Bone marrow smear.
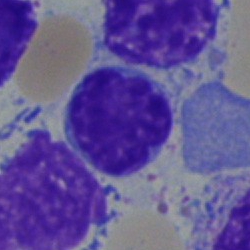
This is a lymphocyte.